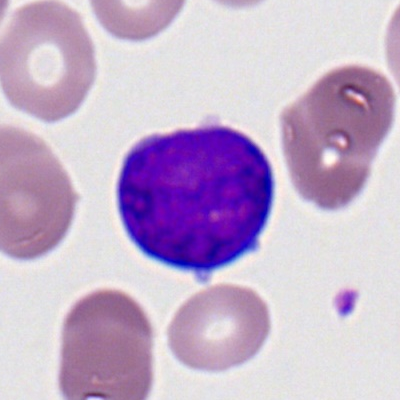
Morphological class = myeloid blast.